Bone marrow smear: 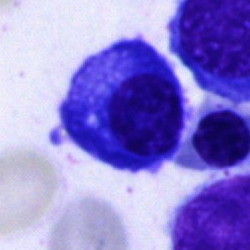 Cell type — plasmacyte.